Bone marrow aspirate smear. 40× oil immersion
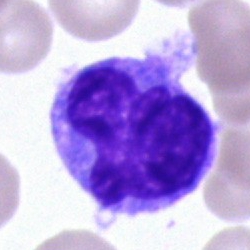
Classification = monocyte.